Bone marrow aspirate smear:
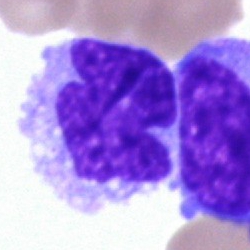 Morphological class = monocyte.